Single-cell crop; Romanowsky-type stain; peripheral blood film
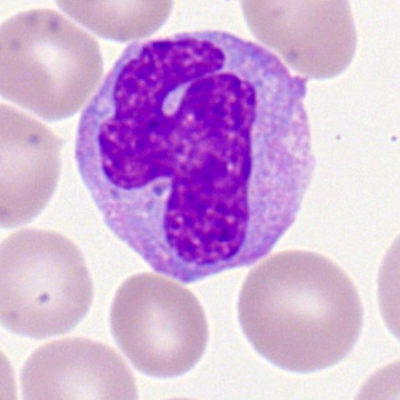

Q: What is shown here?
A: This is a monocyte.